250×250 px; bone marrow smear; brightfield microscopy, 40× oil immersion — 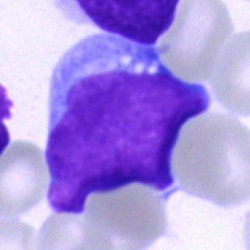 Specimen: bone marrow aspirate smear.
Morphological class: blast cell.